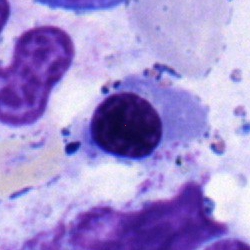

Cell — erythroblast.